40× objective, oil immersion; bone marrow smear:
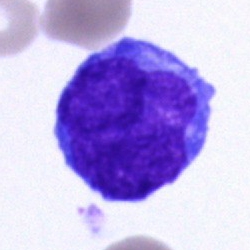 Specimen: bone marrow aspirate smear.
Classification: blast cell.